Image size 250×250; bone marrow smear; May-Grünwald-Giemsa/Pappenheim stain
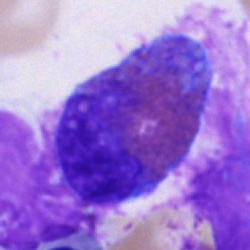
Showing an eosinophilic granulocyte.